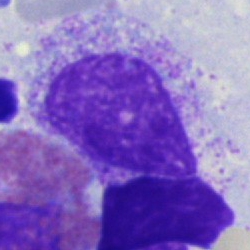

{"cell_type": "myelocyte"}